Bone marrow smear. Single-cell crop. 40× oil immersion — 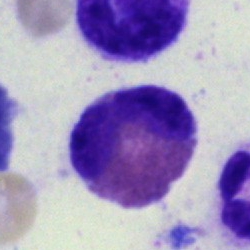The morphological class is eosinophil.